Bone marrow aspirate smear
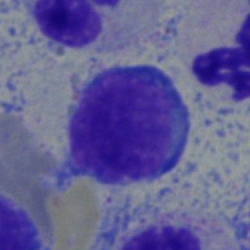
Cell: lymphocyte.